Peripheral blood smear:
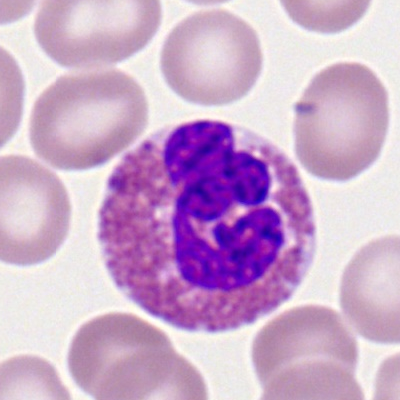Cell type = eosinophilic granulocyte.